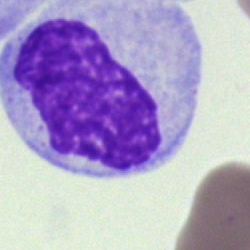
{"cell_type": "monocyte", "lineage": "myeloid"}